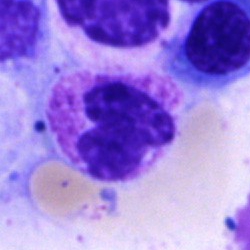 Q: What cell is this?
A: Segmented neutrophil.